MGG-stained · bone marrow smear
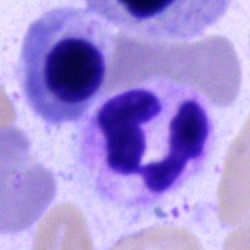
The morphological class is polymorphonuclear neutrophil.